Bone marrow aspirate smear: 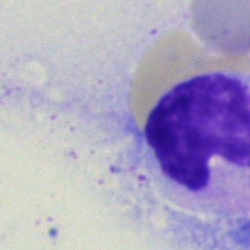

This is an artefact.